Bone marrow aspirate smear. Cell of interest centered in the field:
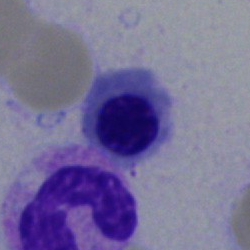
Q: Identify the cell.
A: An erythroblast.